Bone marrow aspirate smear · 250×250 · field centered on one cell.
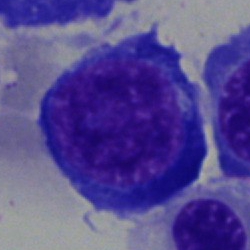
Morphology → normoblast.